Field centered on one cell; 100× objective, oil immersion; peripheral blood film: 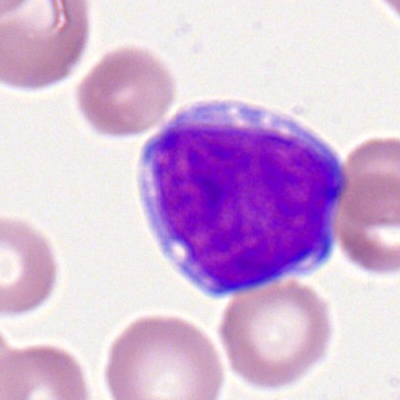Showing a myeloblast.